250×250 px · bone marrow smear · 40× objective, oil immersion: 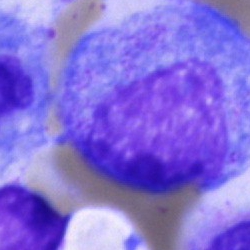 Specimen: bone marrow aspirate smear.
Classification: promyelocyte.